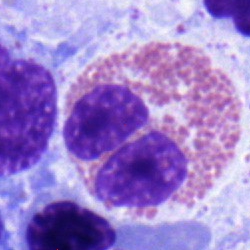 Cell at the center identified as an eosinophil.